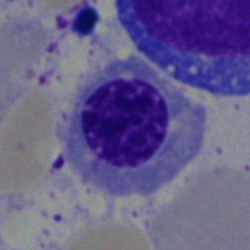
Q: What cell is this?
A: An erythroblast.